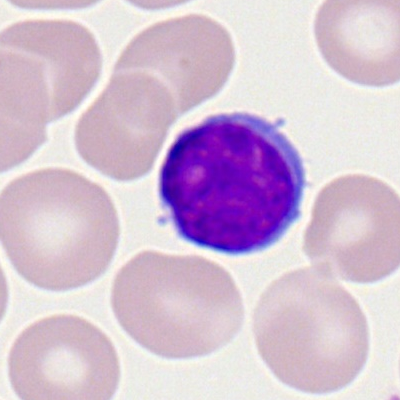 Lymphocyte.